Bone marrow smear:
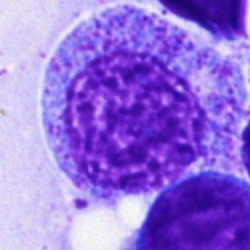 {"cell_type": "progranulocyte", "lineage": "myeloid"}